Bone marrow smear.
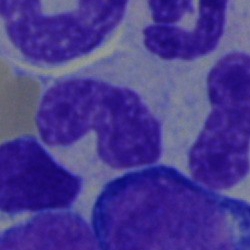 Specimen: bone marrow aspirate smear.
Cell: stab cell.
Lineage: myeloid.